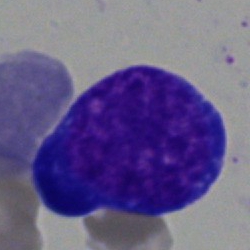
Bone marrow smear showing an erythroblast.